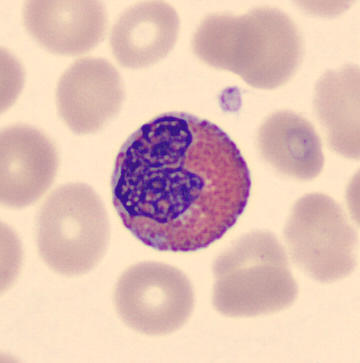

This is an eosinophil.